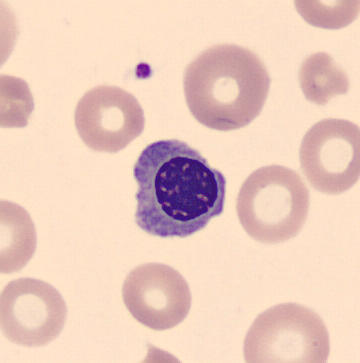
Acquisition: MGG stain. Peripheral blood film.
Cell: nucleated red cell.